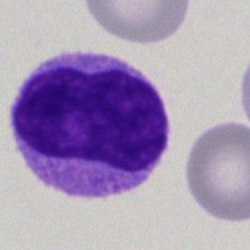

Q: What type of cell is this?
A: Monocyte.